Bone marrow smear · field centered on one cell — 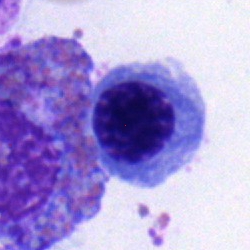 Specimen: bone marrow smear.
Cell: nucleated red blood cell.